Bone marrow aspirate smear.
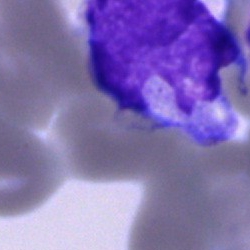Q: Identify the cell.
A: Monocyte.